Brightfield microscopy, 40× oil immersion · bone marrow aspirate smear · 250 by 250 pixels: 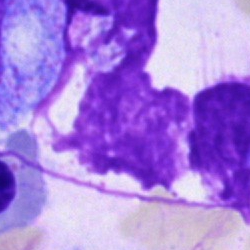This is an artifact.